Bone marrow smear · brightfield, 40× oil-immersion objective · image size 250×250
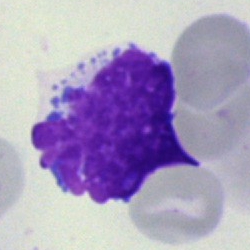
Specimen: bone marrow aspirate smear.
Cell type: artifact.